Bone marrow smear. 250×250 px.
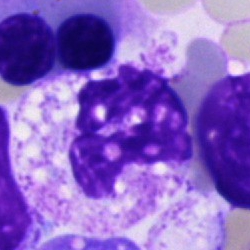
Cell at the center identified as a neutrophil (segmented).